Bone marrow smear — 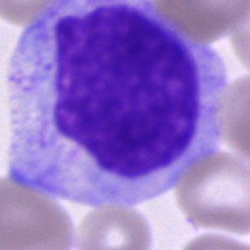This is a progranulocyte.